Bone marrow aspirate smear. May-Grünwald-Giemsa stain. Field centered on one cell.
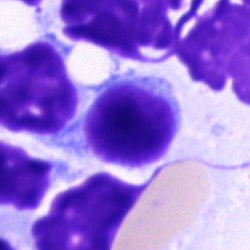The cell type is lymphocyte.